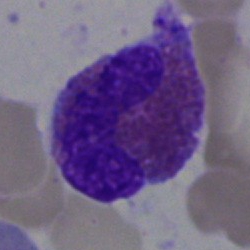Eosinophil.